Bone marrow aspirate smear
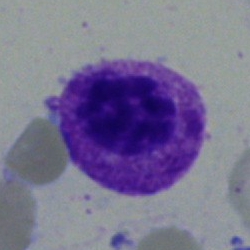
Myelocyte.